Bone marrow aspirate smear.
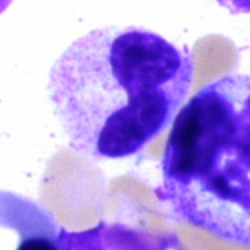 The cell type is neutrophil (segmented).